Bone marrow smear
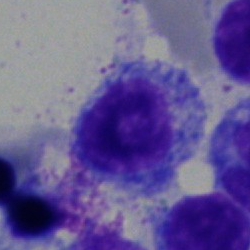Lymphocyte.